Bone marrow smear. Image size 250×250
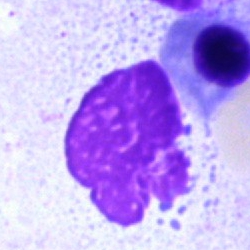 Showing an artifact.